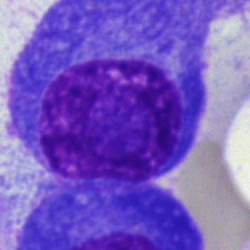Impression — plasma cell.